Cropped around one cell; 250×250 px; bone marrow aspirate smear
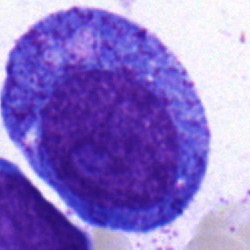 Morphology consistent with a progranulocyte.